Bone marrow smear; image size 250×250; May-Grünwald-Giemsa stain.
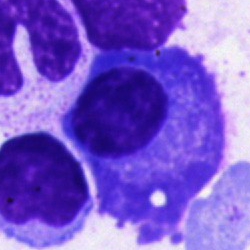Specimen: bone marrow aspirate smear.
Cell: plasma cell.
Lineage: lymphoid.